May-Grünwald-Giemsa stain · bone marrow aspirate smear: 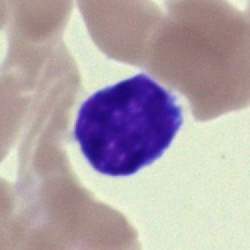Specimen: bone marrow aspirate smear.
Morphological class: lymphocyte.
Lineage: lymphoid.